250×250; bone marrow aspirate smear; May-Grünwald-Giemsa/Pappenheim stain: 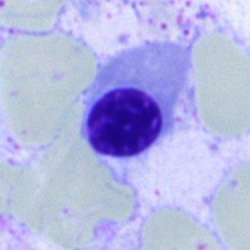
An erythroblast.